Bone marrow aspirate smear
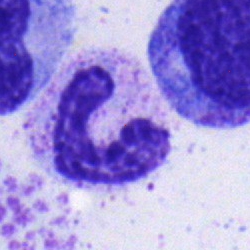 Cell = band-form neutrophil.